Bone marrow smear:
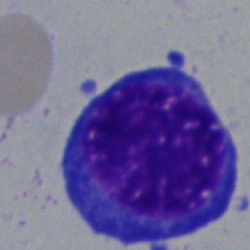
Q: What is the morphological classification of this cell?
A: A nucleated red cell.